Bone marrow aspirate smear: 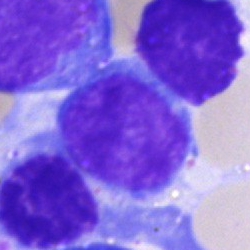Q: What cell is this?
A: It is a lymphocyte.